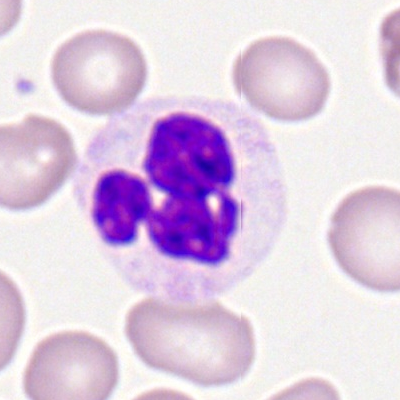 Peripheral blood smear showing a neutrophil (segmented).